Bone marrow aspirate smear.
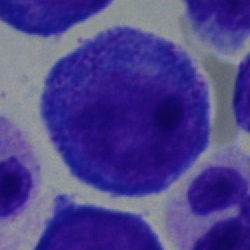Morphology → progranulocyte.